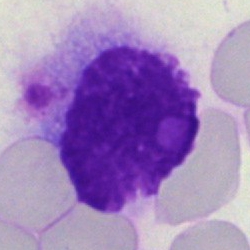
Bone marrow aspirate smear, cell at the center — artefact.